Bone marrow smear: 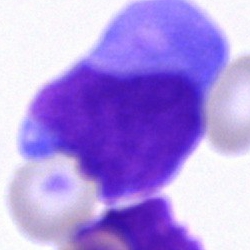

Specimen: bone marrow smear.
Morphological class: blast.